Bone marrow smear; image size 250×250; May-Grünwald-Giemsa/Pappenheim stain: 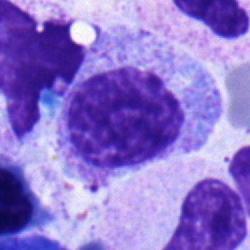 Q: What type of cell is this?
A: It is a myelocyte.